Bone marrow aspirate smear: 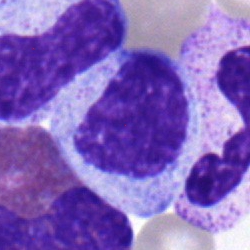 Showing a myelocyte.